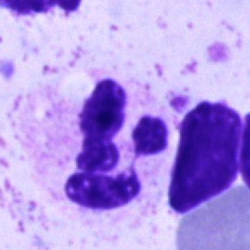
Morphology consistent with a segmented neutrophil.